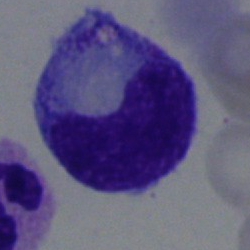

Morphology → metamyelocyte.